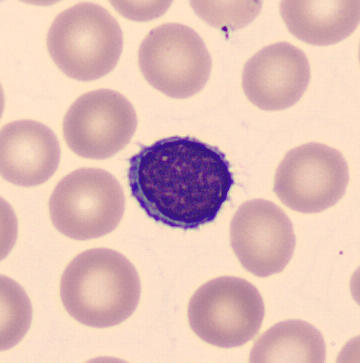

The cell is lymphocyte.